Bone marrow smear.
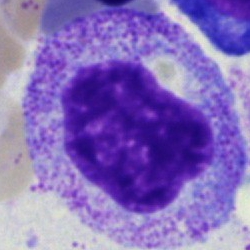
Metamyelocyte.